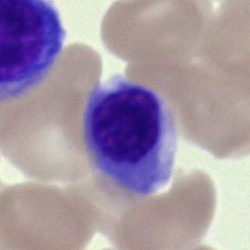

Specimen: bone marrow aspirate smear.
Morphological class: normoblast.
Lineage: erythroid.